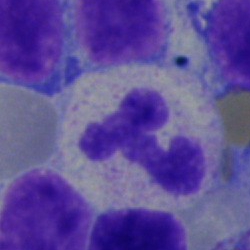
Classification = polymorphonuclear neutrophil.